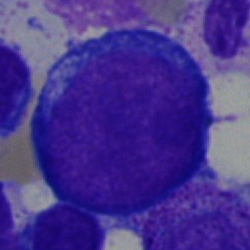

Bone marrow smear showing a pronormoblast.